May-Grünwald-Giemsa/Pappenheim stain. Bone marrow aspirate smear:
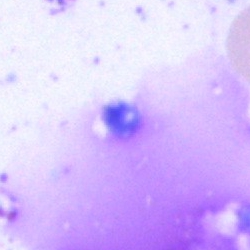 The cell type is artefact.